Bone marrow aspirate smear · brightfield microscopy, 40× oil immersion
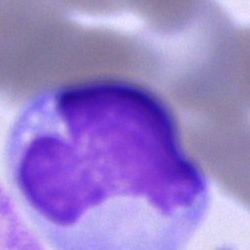 Unidentifiable cell.